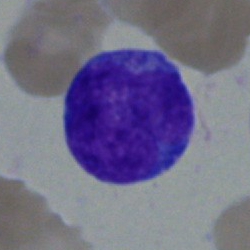
Specimen: bone marrow smear.
Cell type: blast cell.